250×250 · 40× objective, oil immersion · bone marrow aspirate smear — 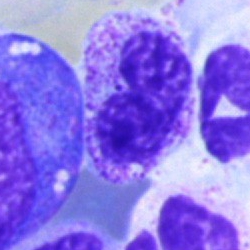 Impression → stab cell.